Bone marrow aspirate smear: 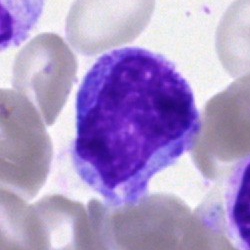This is a lymphocyte.